Single-cell crop; bone marrow smear: 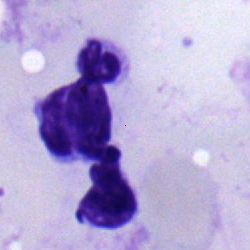
Specimen: bone marrow smear.
Classification: segmented neutrophil.
Lineage: myeloid.